Bone marrow smear.
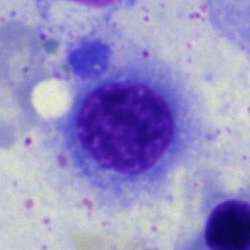

Nucleated red cell.